Bone marrow smear:
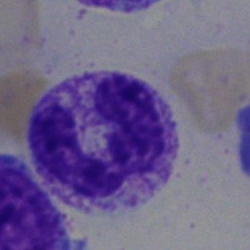 A segmented neutrophil.